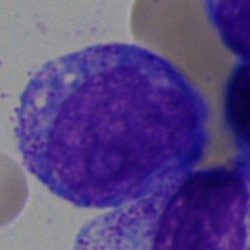
{"cell_type": "promyelocyte"}